Bone marrow smear. Image size 250×250: 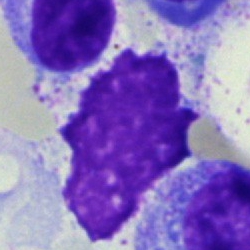
This is an artifact.